Bone marrow smear
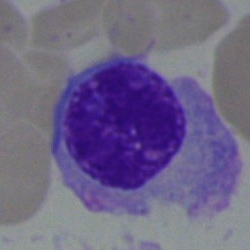The classification is plasmacyte.